Bone marrow smear. 250×250. Field centered on one cell:
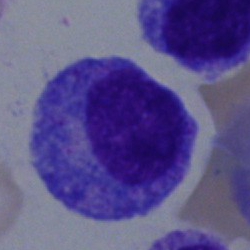
Q: What is shown here?
A: This is a promyelocyte.